Bone marrow smear · Pappenheim-stained.
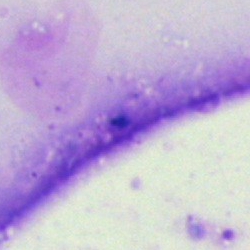

{"cell_type": "artifact"}